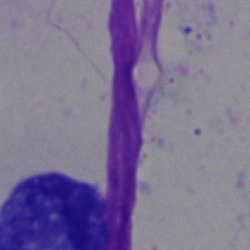
Bone marrow aspirate smear, cell at the center — artifact.